Bone marrow smear
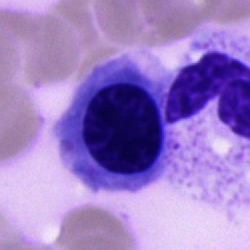

Morphology consistent with an erythroblast.